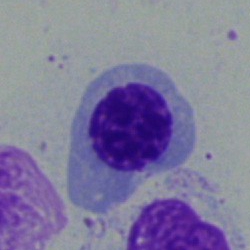 Specimen: bone marrow aspirate smear.
Classification: normoblast.
Lineage: erythroid.